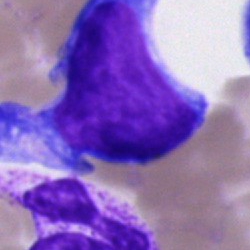

Q: What cell is this?
A: This is a blast.